Bone marrow aspirate smear. Brightfield microscopy, 40× oil immersion:
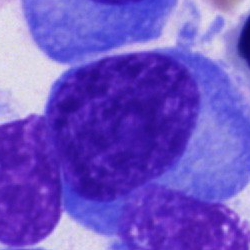 Specimen: bone marrow aspirate smear.
Cell: plasma cell.
Lineage: lymphoid.